250×250 px; bone marrow aspirate smear:
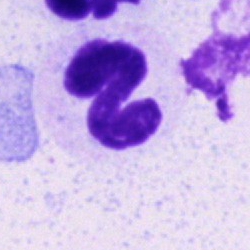
Cell at the center identified as a polymorphonuclear neutrophil.